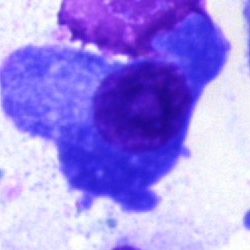
Showing a plasmacyte.